Bone marrow smear:
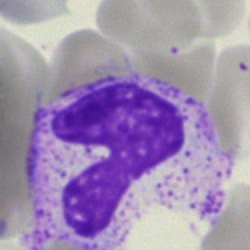{"cell_type": "band-form neutrophil"}